Peripheral blood smear — 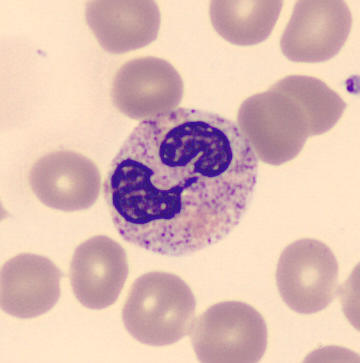

Cell = segmented neutrophil.